Bone marrow smear:
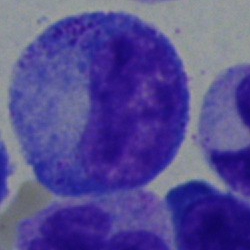 Q: Identify the cell.
A: This is a progranulocyte.